Bone marrow smear
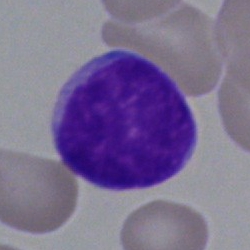

{"cell_type": "blast cell"}